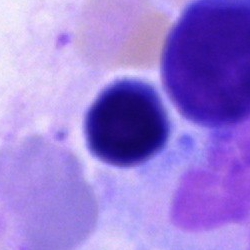
Specimen: bone marrow smear.
Cell type: unidentifiable cell.